Bone marrow aspirate smear.
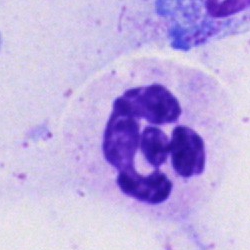

This is a neutrophil (segmented).